Single-cell crop. 100× oil immersion, 14.14 px/µm. Peripheral blood smear
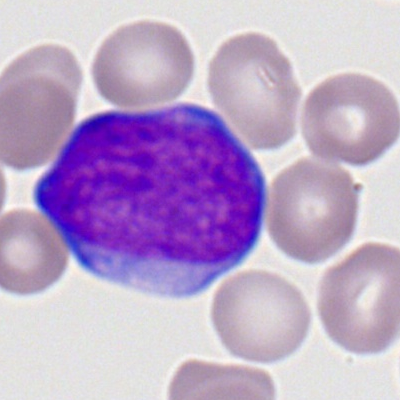

Cell type: myeloblast.